Bone marrow aspirate smear · 250×250 px · MGG-stained: 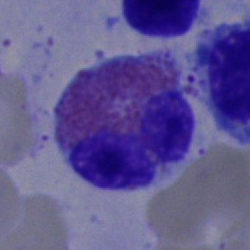 Morphological class — eosinophilic granulocyte.